Bone marrow smear; MGG-stained.
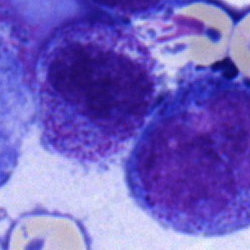
Cell: myelocyte.